Bone marrow aspirate smear
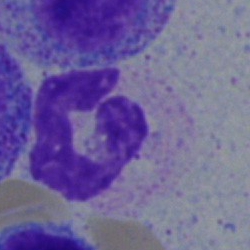
A band neutrophil.